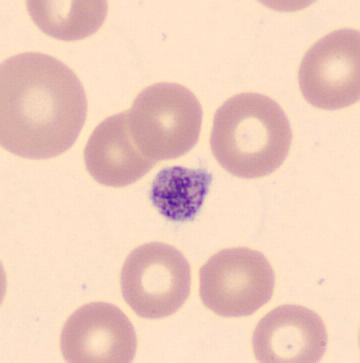Q: What is this?
A: It is a platelet.

Automated cell imaging (CellaVision DM96); peripheral blood film.